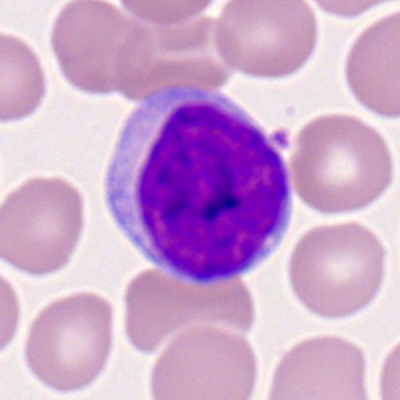

The cell shown is a typical lymphocyte.